Bone marrow aspirate smear: 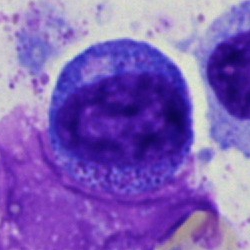
Q: Identify the cell.
A: A promyelocyte.